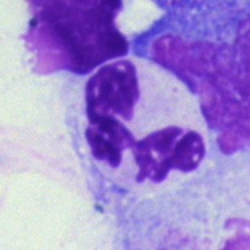

Impression → polymorphonuclear neutrophil.